May-Grünwald-Giemsa stain. Brightfield, 40× oil-immersion objective. Bone marrow smear — 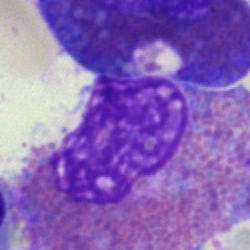 Cell type = eosinophilic granulocyte.